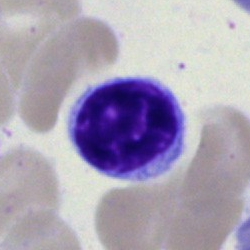A lymphocyte on a bone marrow smear.